Single-cell crop; bone marrow smear
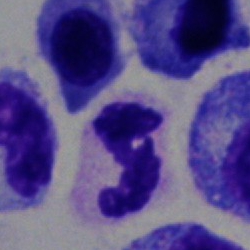
Cell type = neutrophil (segmented).